Bone marrow aspirate smear.
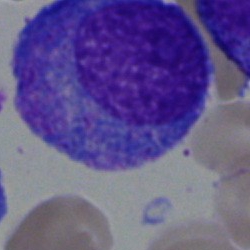 Cell at the center identified as a progranulocyte.